Peripheral blood smear; cell of interest centered in the field; 400 by 400 pixels.
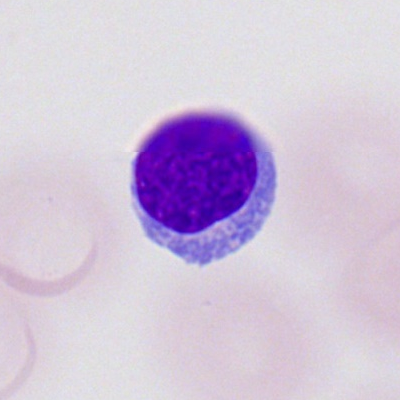Cell at the center identified as a lymphocyte.